250×250 px; bone marrow smear: 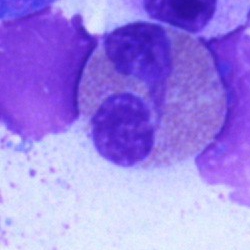 Cell at the center identified as an eosinophil.